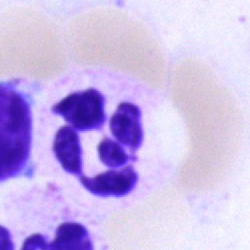
Q: Which cell type is shown here?
A: This is a segmented neutrophil.